Peripheral blood film · cell of interest centered in the field
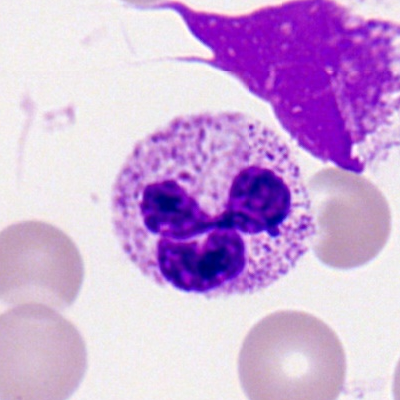

Morphology → polymorphonuclear neutrophil.